Bone marrow aspirate smear · field centered on one cell
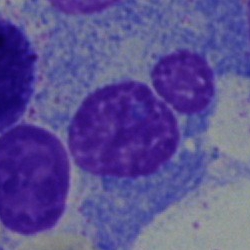The classification is plasma cell.